Bone marrow aspirate smear
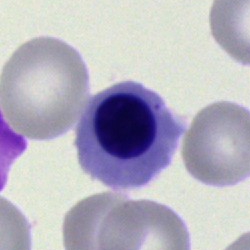Q: Which cell type is shown here?
A: It is a nucleated red cell.